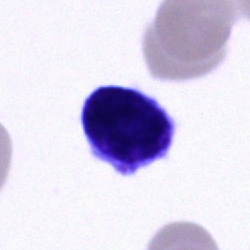
Q: Which cell type is shown here?
A: An unidentifiable cell.